Bone marrow smear
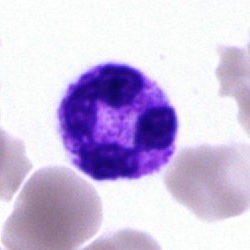

Morphological class: neutrophil (segmented).